Bone marrow aspirate smear
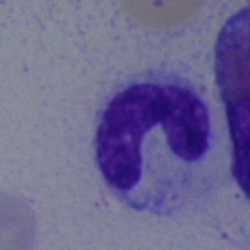Specimen: bone marrow aspirate smear.
Cell: neutrophil (band).
Lineage: myeloid.